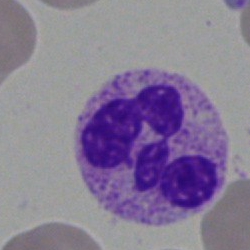 Cell type = polymorphonuclear neutrophil.